Bone marrow aspirate smear:
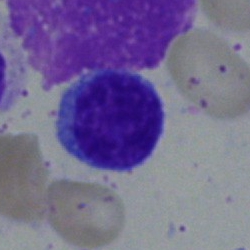
Q: Identify the cell.
A: A lymphocyte.